Bone marrow smear — 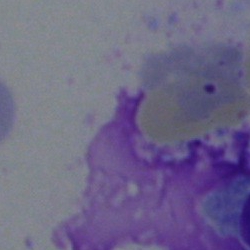
Q: What is shown here?
A: An artifact.